Bone marrow aspirate smear.
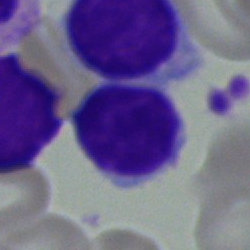

Showing a lymphocyte.